Bone marrow smear: 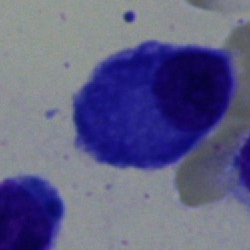
Morphology — plasma cell.